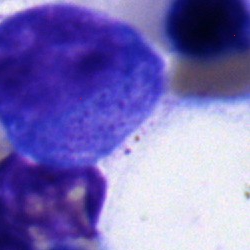
Classification — normoblast.